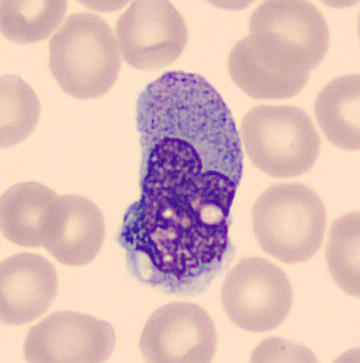

The cell shown is a monocyte.
Preparation: Peripheral blood smear.